Bone marrow smear: 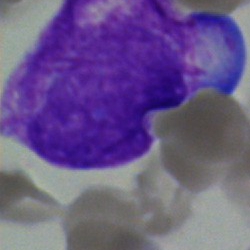 Specimen: bone marrow aspirate smear.
Morphological class: cell with bundled Auer rods.